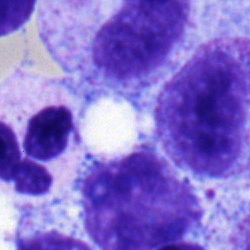
Showing a metamyelocyte.